Bone marrow aspirate smear
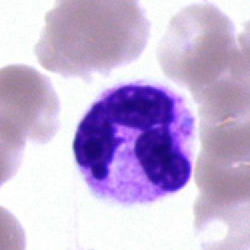 This is a neutrophil (segmented).